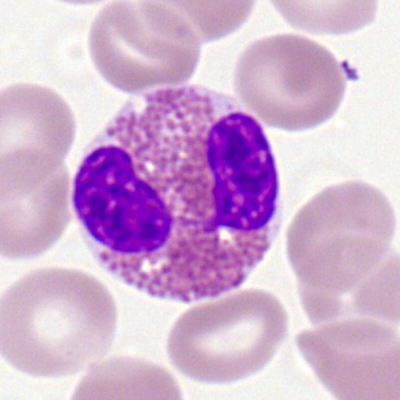Specimen: peripheral blood film.
Morphological class: neutrophil (segmented).
Lineage: myeloid.